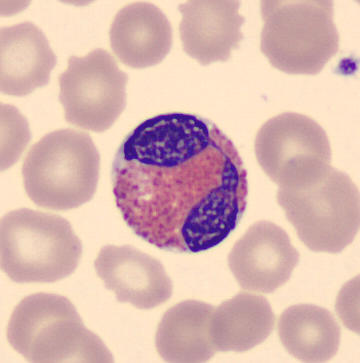
Morphology consistent with an eosinophilic granulocyte. Peripheral blood film.